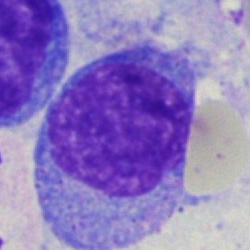

Morphology — blast cell.